Bone marrow aspirate smear:
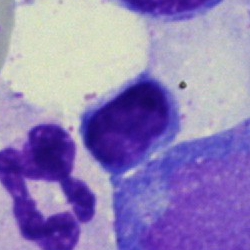

Morphology consistent with a lymphocyte.